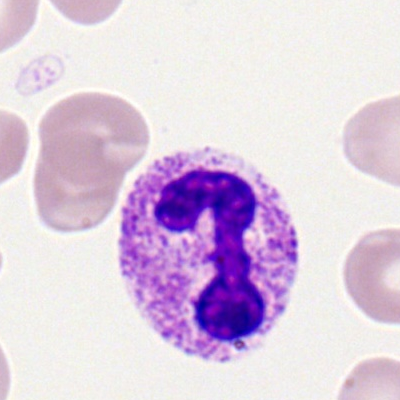 Showing a neutrophil (segmented).